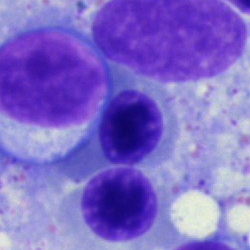Cell: erythroblast.